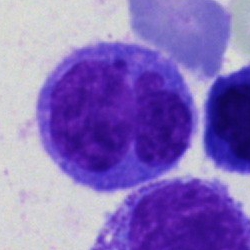

The morphological class is monocyte.